Bone marrow aspirate smear.
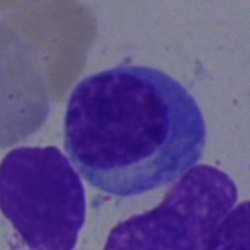
The classification is plasma cell.